250 by 250 pixels; bone marrow aspirate smear.
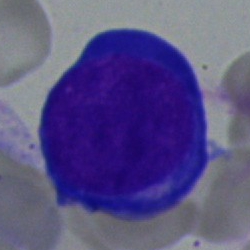Morphology consistent with a proerythroblast.